Peripheral blood smear:
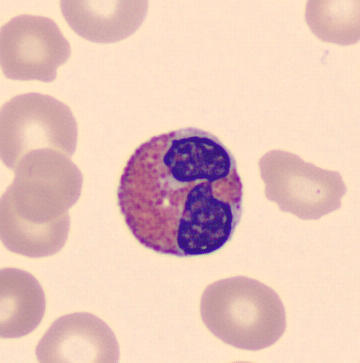Q: Which cell type is shown here?
A: An eosinophilic granulocyte.